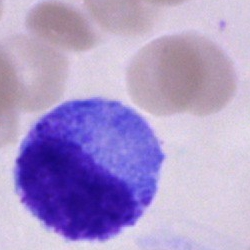Cell type: progranulocyte.